Bone marrow smear: 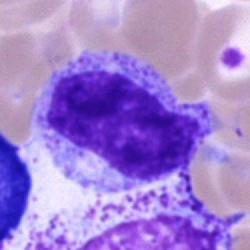
Showing a myelocyte.